Bone marrow smear · cell of interest centered in the field · May-Grünwald-Giemsa stain: 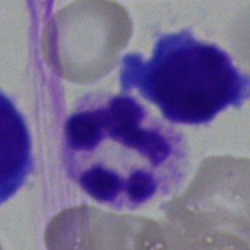

Q: What is shown here?
A: It is a polymorphonuclear neutrophil.